Bone marrow aspirate smear:
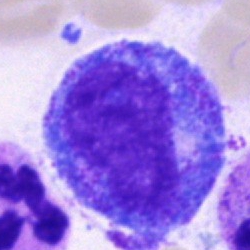This is a progranulocyte.